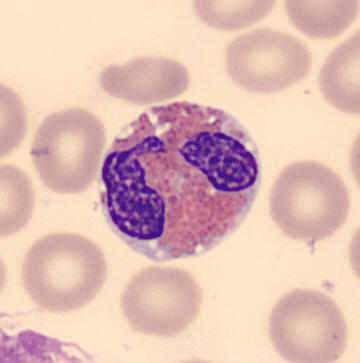Cell at the center identified as an eosinophilic granulocyte.

Image: Peripheral blood smear.